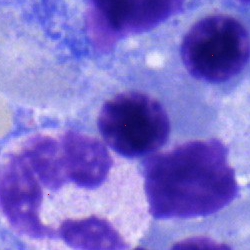
Q: Identify the cell.
A: An erythroblast.